Bone marrow aspirate smear — 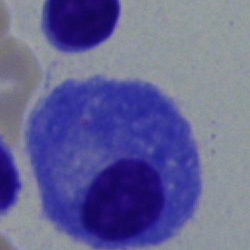This is a plasmacyte.